Bone marrow smear; MGG-stained.
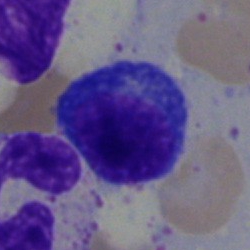

Classification = plasmacyte.